MGG-stained. Bone marrow smear: 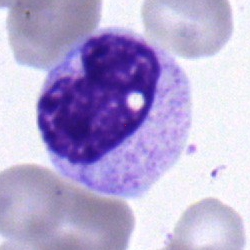
This is a band neutrophil.